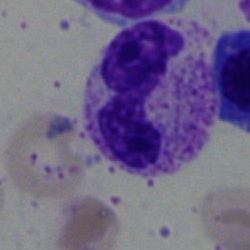Single-cell crop from a bone marrow smear: segmented neutrophil.